Peripheral blood smear. M8 digital microscope (Precipoint), 100× oil immersion:
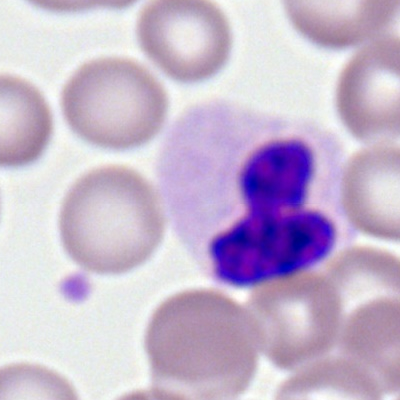

Morphological class: neutrophil (segmented).